Bone marrow aspirate smear
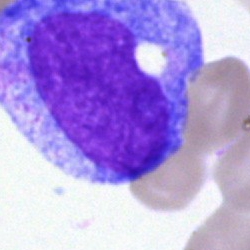 Morphological class — promyelocyte.